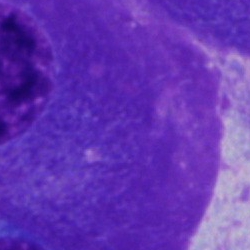 Specimen: bone marrow aspirate smear.
Cell type: artifact.